Bone marrow smear. Brightfield microscopy, 40× oil immersion:
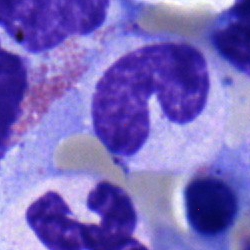 The morphological class is stab cell.